Bone marrow aspirate smear — 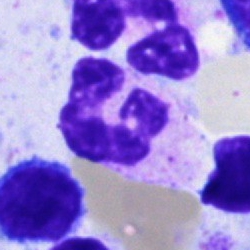
Impression — polymorphonuclear neutrophil.